Bone marrow smear:
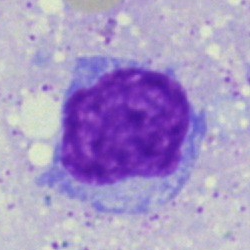
Cell type — lymphocyte.